Bone marrow smear
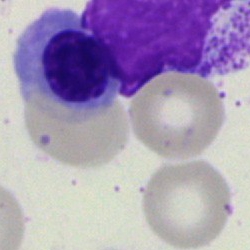 {"cell_type": "normoblast", "lineage": "erythroid"}